400 by 400 pixels · peripheral blood film — 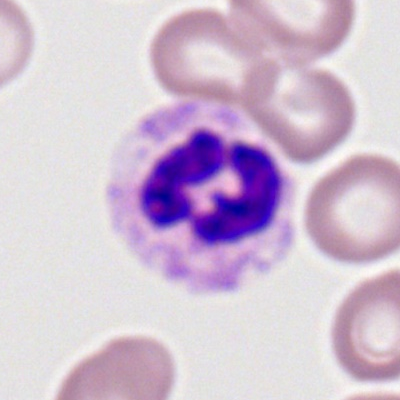 Specimen: peripheral blood film.
Cell type: polymorphonuclear neutrophil.
Lineage: myeloid.